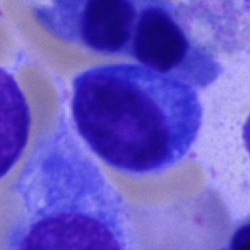
The cell is plasma cell.